250×250; brightfield microscopy, 40× oil immersion; bone marrow aspirate smear.
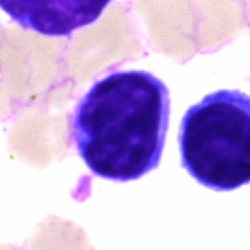 Impression → lymphocyte.